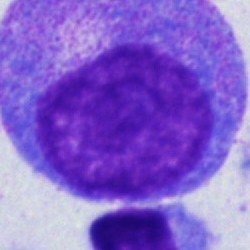Morphology → promyelocyte.